Bone marrow smear · image size 250×250 — 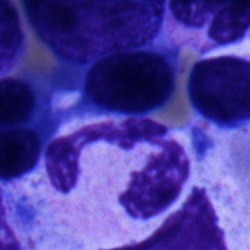

Morphology — polymorphonuclear neutrophil.